Bone marrow smear
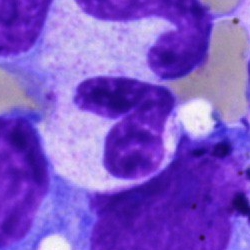Nucleated red cell.